Peripheral blood film.
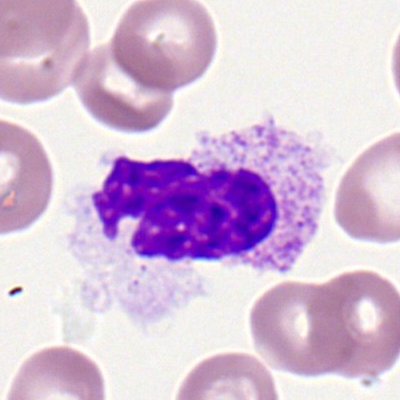 Cell type — segmented neutrophil.